Bone marrow aspirate smear; 250×250: 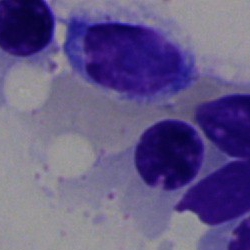 Impression — normoblast.